Bone marrow smear: 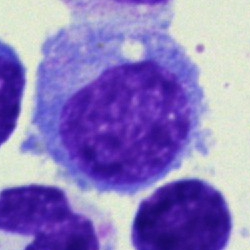Morphology consistent with a blast.